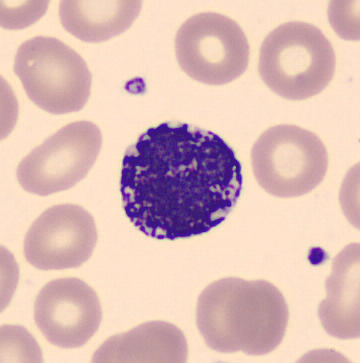Specimen: peripheral blood film.
Morphological class: basophilic granulocyte.
Lineage: myeloid.